Bone marrow smear. May-Grünwald-Giemsa stain. Cell of interest centered in the field — 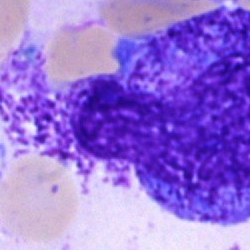 Q: What is shown here?
A: It is an artefact.